May-Grünwald-Giemsa stain. 40× objective, oil immersion. Bone marrow aspirate smear: 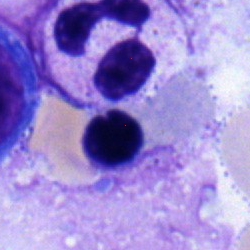Specimen: bone marrow smear.
Classification: lymphocyte.
Lineage: lymphoid.